Brightfield, 40× oil-immersion objective. Bone marrow smear. MGG-stained
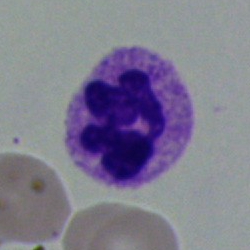

Polymorphonuclear neutrophil.